Peripheral blood film:
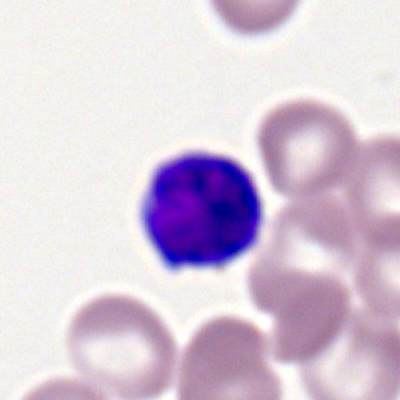 Cell — typical lymphocyte.